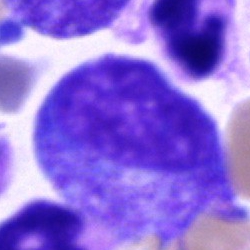The morphological class is progranulocyte.